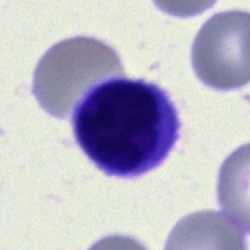

Specimen: bone marrow smear.
Morphological class: lymphocyte.
Lineage: lymphoid.